Peripheral blood smear: 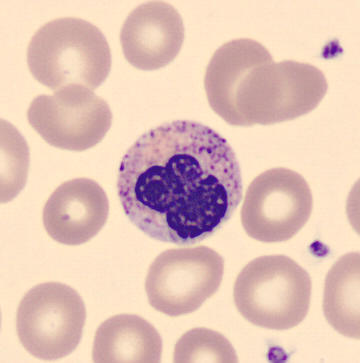

Impression → band-form neutrophil.